MGG-stained; bone marrow smear:
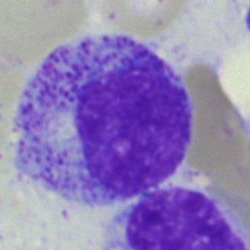Showing a myelocyte.